Bone marrow aspirate smear
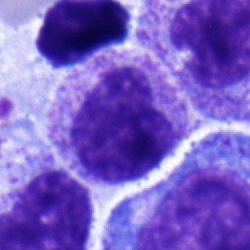 Morphology consistent with a metamyelocyte.